May-Grünwald-Giemsa/Pappenheim stain · bone marrow smear · cell of interest centered in the field — 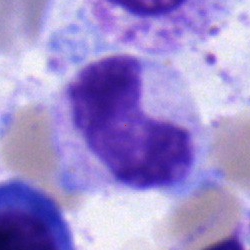

Cell at the center identified as a metamyelocyte.